Bone marrow aspirate smear — 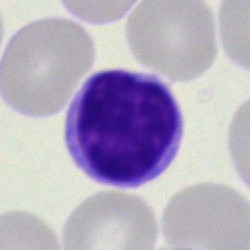Morphology — lymphocyte.